Bone marrow aspirate smear. Brightfield, 40× oil-immersion objective — 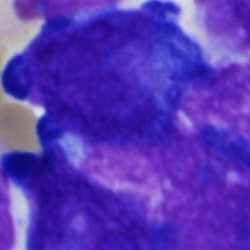 Specimen: bone marrow smear.
Morphological class: lymphocyte (immature).